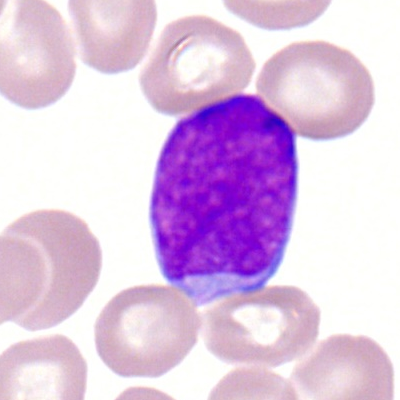
Peripheral blood smear showing a myeloid blast.